Peripheral blood smear.
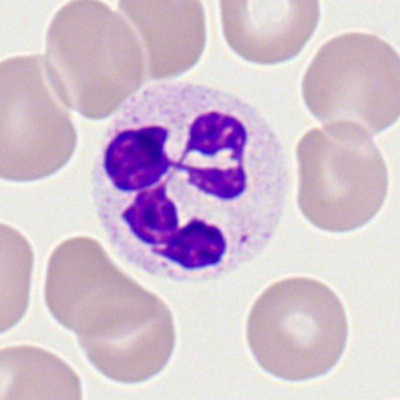
A neutrophil (segmented).